Romanowsky-type stain. Peripheral blood film
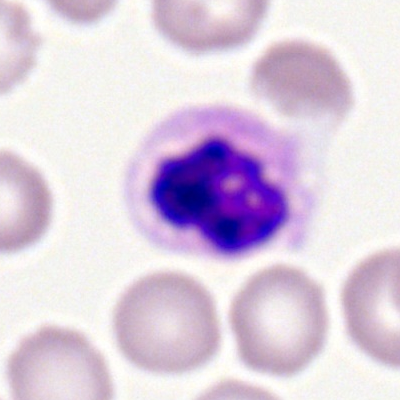 Classification — segmented neutrophil.